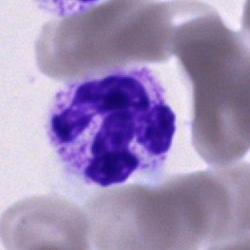 Neutrophil (segmented).